Brightfield microscopy, 40× oil immersion. Bone marrow aspirate smear. Cell of interest centered in the field:
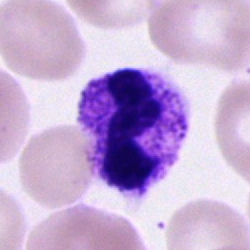

This is a segmented neutrophil.